Image size 360×363. Peripheral blood film — 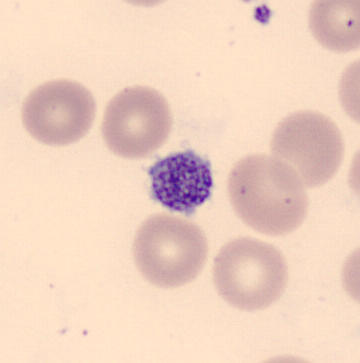

Specimen: peripheral blood smear.
Classification: platelet.